May-Grünwald-Giemsa stain · bone marrow smear:
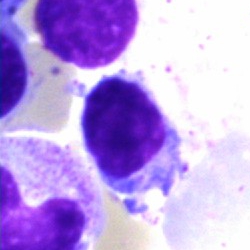
Q: Identify the cell.
A: Lymphocyte.